Bone marrow smear.
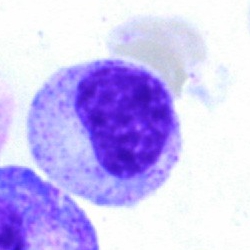A metamyelocyte.